Bone marrow smear
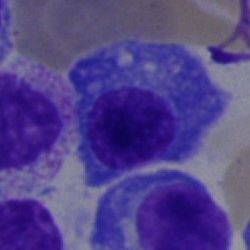
Specimen: bone marrow smear.
Cell type: plasmacyte.
Lineage: lymphoid.